Bone marrow smear · May-Grünwald-Giemsa/Pappenheim stain — 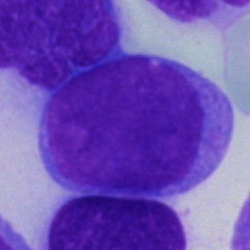
Specimen: bone marrow aspirate smear.
Cell: blast.